Cropped around one cell. Bone marrow aspirate smear — 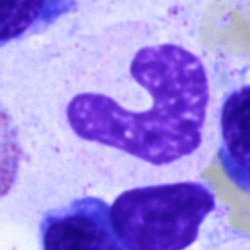 Q: Identify the cell.
A: This is a band neutrophil.